Peripheral blood film.
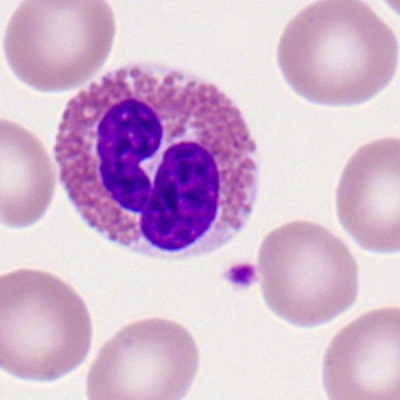
Morphology consistent with an eosinophilic granulocyte.